Cropped around one cell. Bone marrow smear:
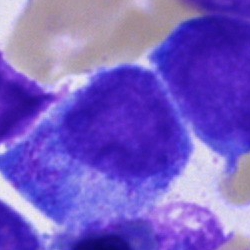Classification — progranulocyte.